Bone marrow smear — 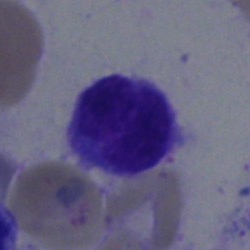Q: What cell is this?
A: A lymphocyte.